Bone marrow aspirate smear; cell of interest centered in the field
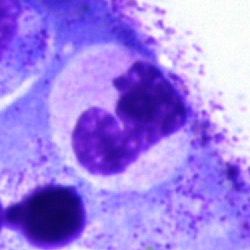

The cell shown is a polymorphonuclear neutrophil.